Field centered on one cell; bone marrow smear: 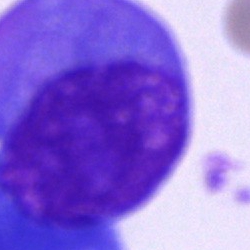

Q: What is the morphological classification of this cell?
A: A plasma cell.